Bone marrow smear — 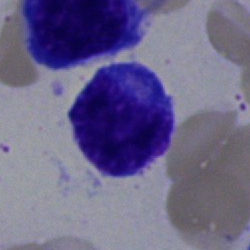This is a lymphocyte.